Bone marrow smear. 250 by 250 pixels: 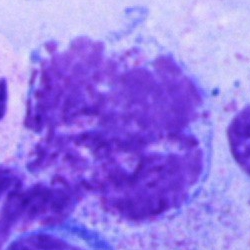

Artefact.